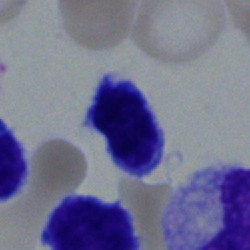
Cell type = lymphocyte.